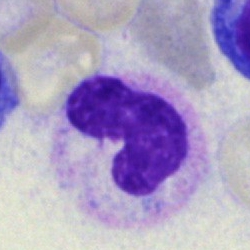Classification: band neutrophil.